Bone marrow aspirate smear. Image size 250×250:
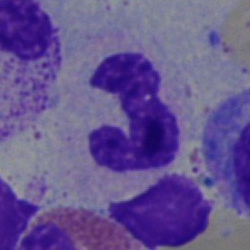 A segmented neutrophil.